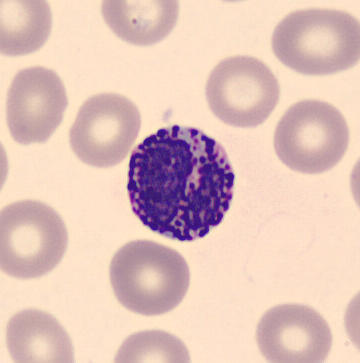
Morphological class: basophil.
Image: Peripheral blood film.